M8 digital microscope (Precipoint), 100× oil immersion; Romanowsky-stained; peripheral blood film — 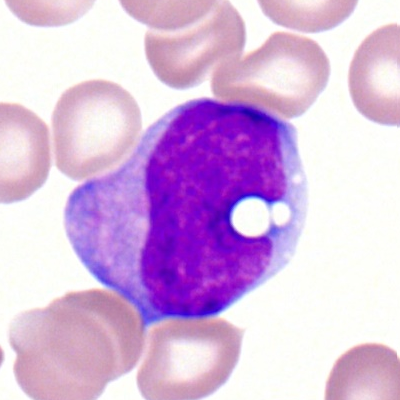

Cell type — myeloid blast.